Bone marrow aspirate smear — 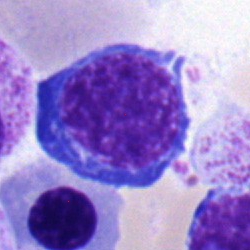
Erythroblast.